Peripheral blood smear; cropped around one cell — 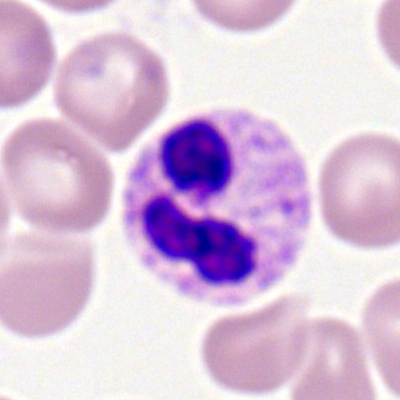

Cell at the center identified as a segmented neutrophil.